Bone marrow smear. 250 by 250 pixels.
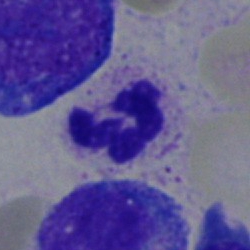Cell at the center identified as a segmented neutrophil.